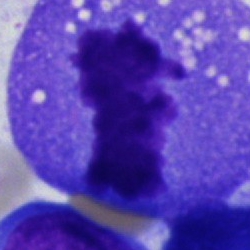

Impression — artefact.